100× oil immersion, 14.14 px/µm; peripheral blood film: 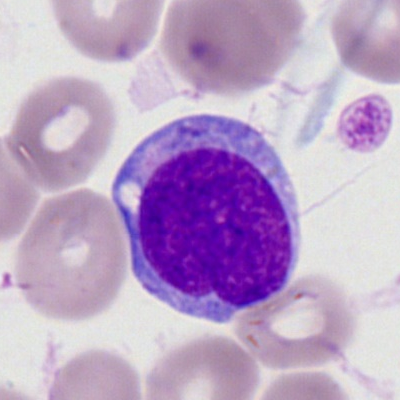 Specimen: peripheral blood film.
Cell type: myeloblast.
Lineage: myeloid.